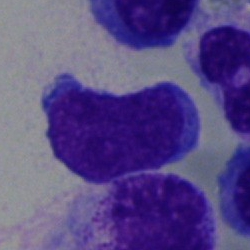
Morphology consistent with a blast cell.